Bone marrow aspirate smear:
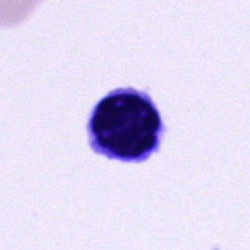

The classification is unidentifiable cell.